Bone marrow aspirate smear — 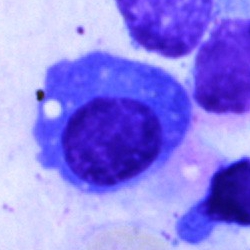

This is a plasma cell.